Bone marrow aspirate smear; cropped around one cell
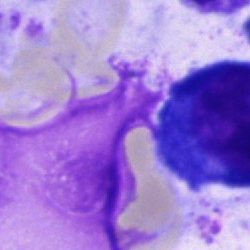Specimen: bone marrow smear.
Cell type: artefact.